40× objective, oil immersion · bone marrow aspirate smear.
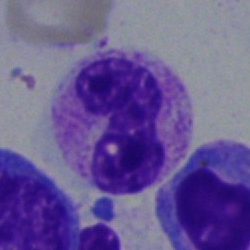
Q: What type of cell is this?
A: Band neutrophil.